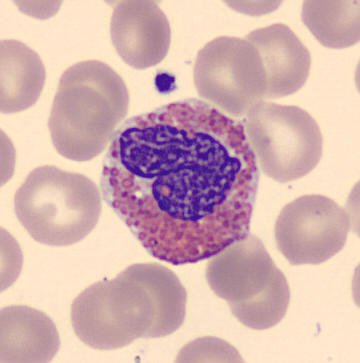

Peripheral blood film · single-cell crop.
Impression → eosinophil.